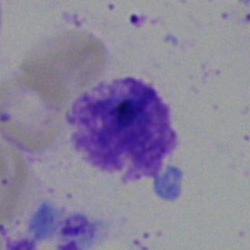

{"cell_type": "artefact"}